Bone marrow aspirate smear.
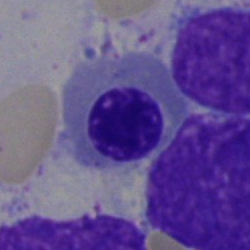
Q: What is the morphological classification of this cell?
A: Nucleated red cell.